Bone marrow smear — 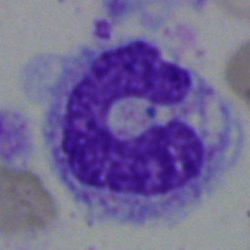

Morphological class — monocyte.